Bone marrow aspirate smear.
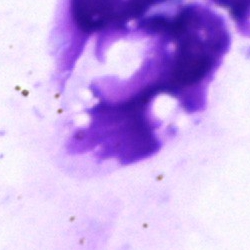
The cell shown is an artifact.